Cropped around one cell. Bone marrow smear. 250×250
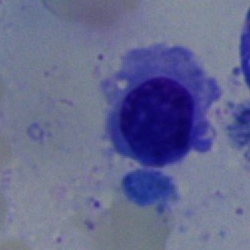
Morphology consistent with a normoblast.